May-Grünwald-Giemsa stain. Bone marrow smear
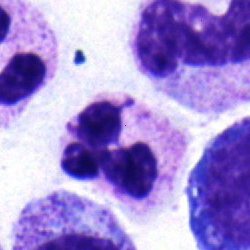

A neutrophil (segmented).